Bone marrow aspirate smear · 250×250: 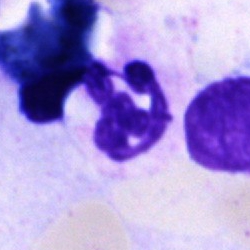Morphology → neutrophil (segmented).